MGG-stained. Bone marrow aspirate smear
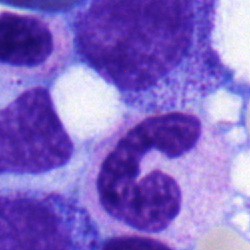
Classification: myelocyte.